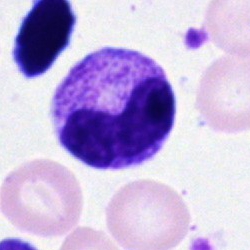 Specimen: bone marrow aspirate smear.
Classification: stab cell.
Lineage: myeloid.